Bone marrow smear:
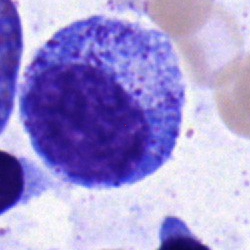Morphological class = promyelocyte.